Bone marrow smear.
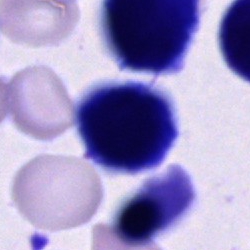
This is an unidentifiable cell.